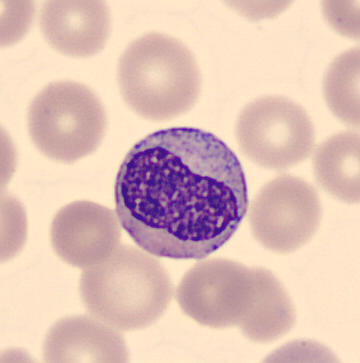

Morphology — metamyelocyte.

Image: Peripheral blood smear.